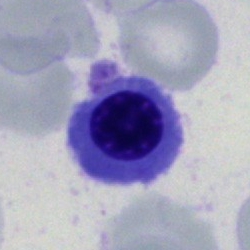Q: Identify the cell.
A: This is an erythroblast.